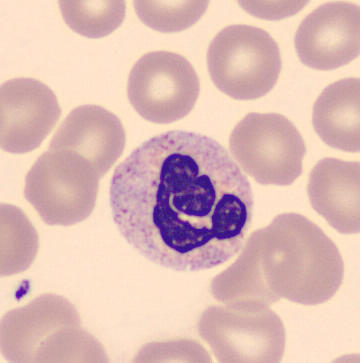Specimen: peripheral blood film.
Morphological class: segmented neutrophil.